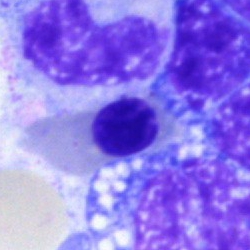 Single-cell crop from a bone marrow smear: normoblast.